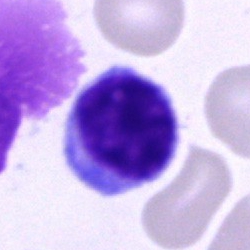
Cell: lymphocyte.